Cell of interest centered in the field. Bone marrow aspirate smear
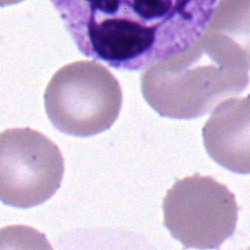
A neutrophil (segmented).